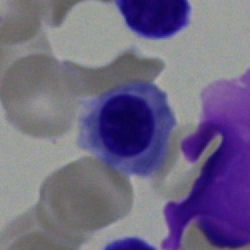 Impression — nucleated red blood cell.